Bone marrow smear. 250 by 250 pixels. May-Grünwald-Giemsa/Pappenheim stain
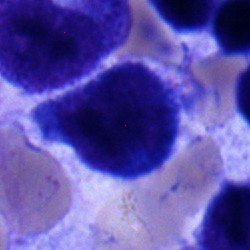

Monocyte.